May-Grünwald-Giemsa/Pappenheim stain; bone marrow aspirate smear
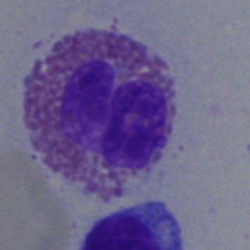Eosinophilic granulocyte.